MGG-stained · 40× oil immersion · bone marrow aspirate smear
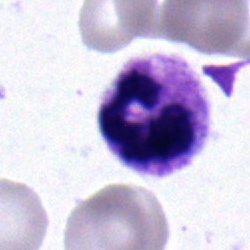

Classification = segmented neutrophil.